Single-cell crop · bone marrow smear
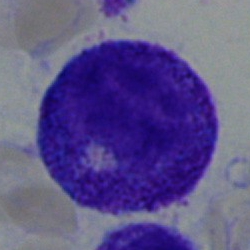
Cell type — progranulocyte.